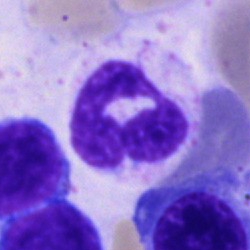Cell at the center identified as a neutrophil (segmented).